Bone marrow smear; 40× objective, oil immersion — 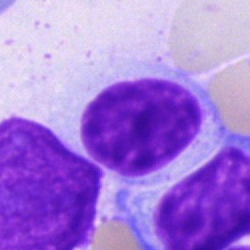Q: Identify the cell.
A: Lymphocyte.